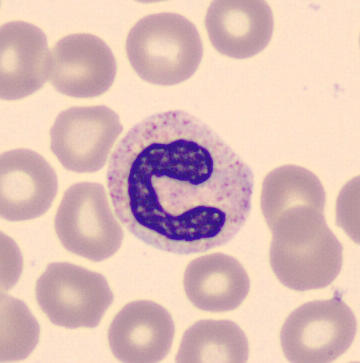 Morphology consistent with a neutrophil (band).